Romanowsky-stained · peripheral blood film
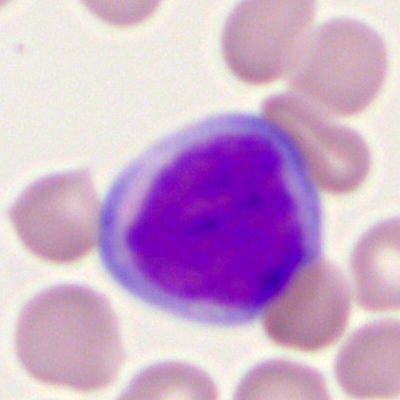 Q: What cell is this?
A: This is a myeloblast.